Peripheral blood smear — 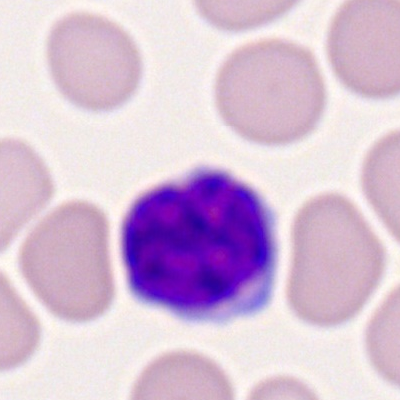

Cell = typical lymphocyte.